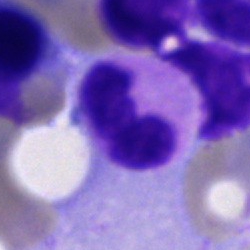
Polymorphonuclear neutrophil.